Bone marrow smear; brightfield microscopy, 40× oil immersion; 250 by 250 pixels: 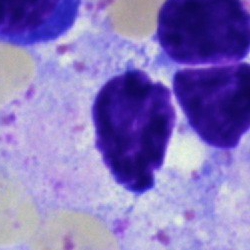
Q: What is shown here?
A: An artifact.